Bone marrow smear
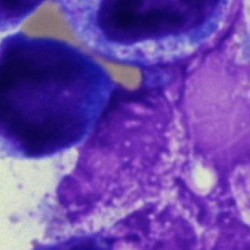 Classification: artefact.